Bone marrow smear: 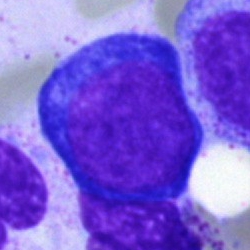

Q: What cell is this?
A: A pronormoblast.